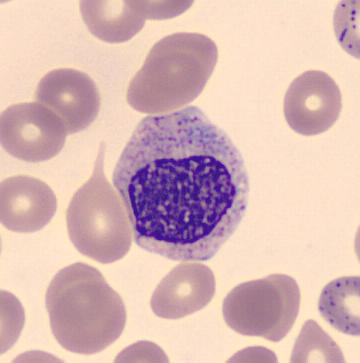

The morphological class is myelocyte. Acquisition: Peripheral blood smear.